Bone marrow smear: 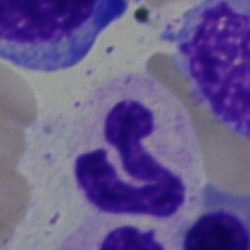The cell shown is a segmented neutrophil.